Bone marrow aspirate smear:
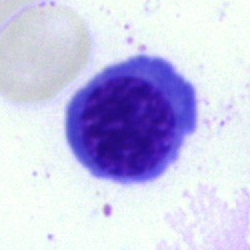

Morphology consistent with an erythroblast.